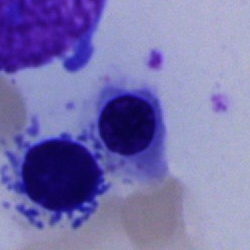Impression → erythroblast.